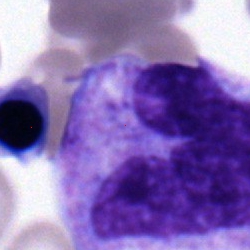
Q: What type of cell is this?
A: Band-form neutrophil.